May-Grünwald-Giemsa/Pappenheim stain; bone marrow smear
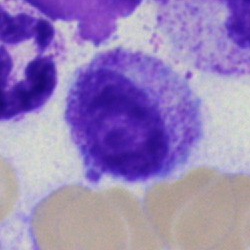Cell = myelocyte.